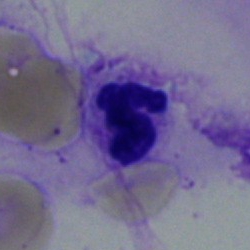
The cell shown is a neutrophil (segmented).